Bone marrow smear; MGG-stained; 250 by 250 pixels
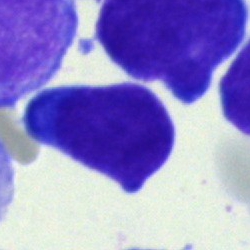 Classification: blast cell.